Bone marrow smear.
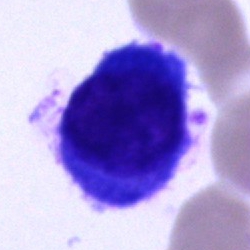
A plasmacyte.